Bone marrow aspirate smear
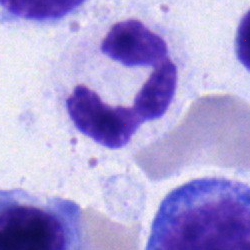The morphological class is erythroblast.